Bone marrow smear. May-Grünwald-Giemsa stain
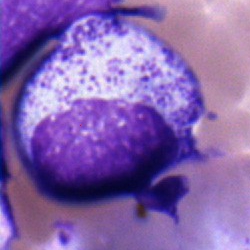 Specimen: bone marrow smear.
Cell type: myelocyte.